Bone marrow smear.
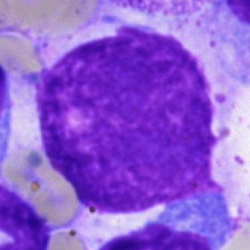Specimen: bone marrow smear.
Classification: artefact.